Bone marrow aspirate smear:
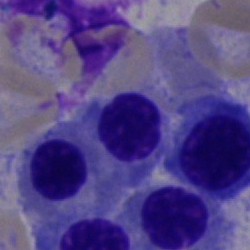

Cell: normoblast.